Bone marrow smear — 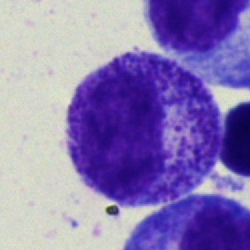 This is a myelocyte.